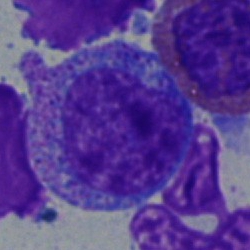 Specimen: bone marrow smear.
Cell type: promyelocyte.